Image size 250×250; bone marrow aspirate smear.
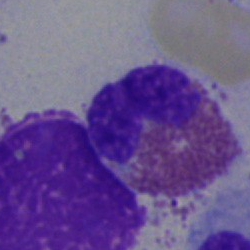
Impression → eosinophilic granulocyte.